Cell of interest centered in the field; peripheral blood smear
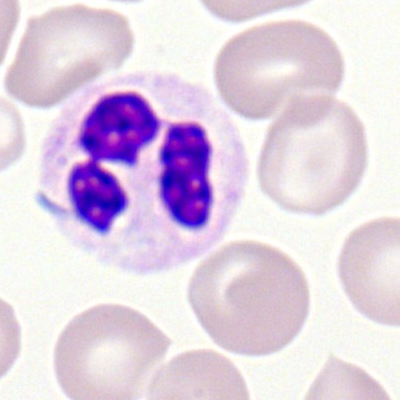Morphology consistent with a segmented neutrophil.